40× oil immersion. Bone marrow aspirate smear: 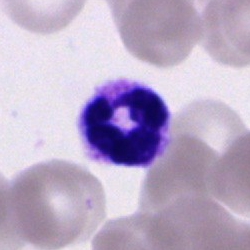

Showing a polymorphonuclear neutrophil.